Bone marrow smear
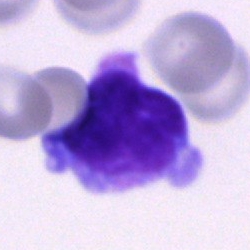

Specimen: bone marrow smear.
Cell type: blast.